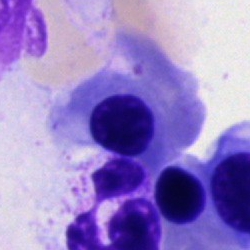 Morphology consistent with a nucleated red blood cell.